Bone marrow aspirate smear:
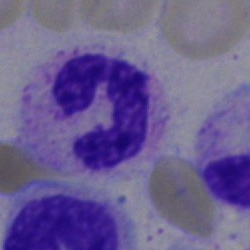 A neutrophil (segmented).